Bone marrow smear: 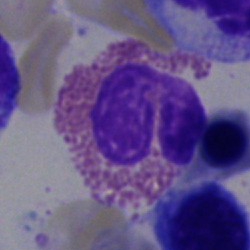
The cell shown is an eosinophil.